Cropped around one cell; bone marrow smear: 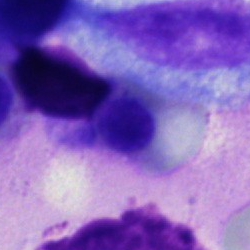Impression — erythroblast.